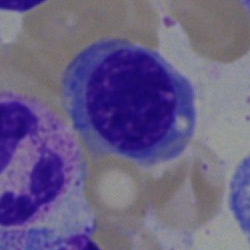
Normoblast.